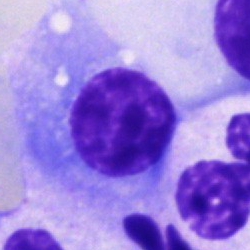Q: What is the morphological classification of this cell?
A: This is a plasmacyte.